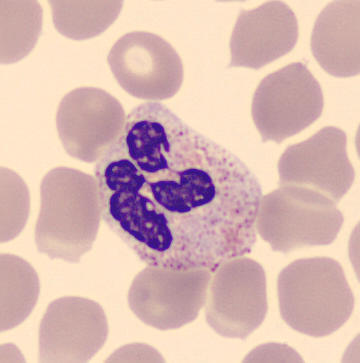 Specimen: peripheral blood smear.
Cell: segmented neutrophil.
Lineage: myeloid. Preparation: May-Grünwald-Giemsa-stained · single-cell crop.